40× oil immersion. MGG-stained. Bone marrow smear:
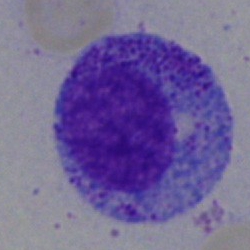This is a progranulocyte.